Bone marrow smear — 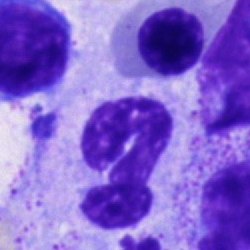{"cell_type": "segmented neutrophil", "lineage": "myeloid"}